Bone marrow smear; 250 by 250 pixels; May-Grünwald-Giemsa stain.
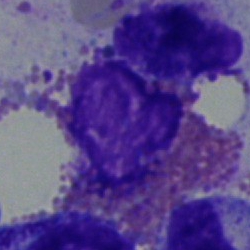 Specimen: bone marrow aspirate smear.
Cell: eosinophilic granulocyte.
Lineage: myeloid.